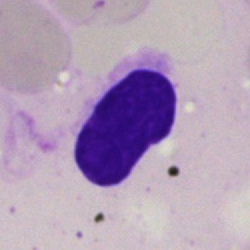
Q: What is shown here?
A: An artifact.